Bone marrow smear; May-Grünwald-Giemsa/Pappenheim stain
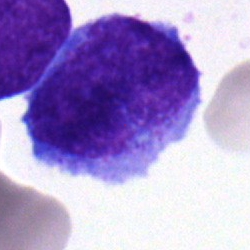

Specimen: bone marrow aspirate smear.
Cell: progranulocyte.
Lineage: myeloid.